May-Grünwald-Giemsa/Pappenheim stain. Bone marrow smear:
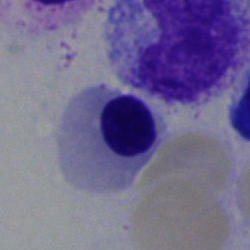 Q: What cell is this?
A: Nucleated red blood cell.